Bone marrow smear. May-Grünwald-Giemsa/Pappenheim stain.
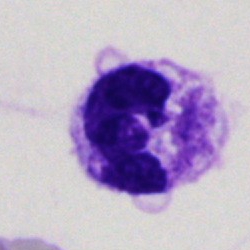Cell at the center identified as a segmented neutrophil.